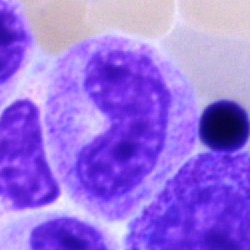 Classification = band-form neutrophil.